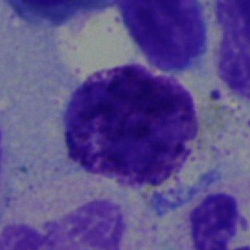

The morphological class is basophilic granulocyte.